Bone marrow aspirate smear. May-Grünwald-Giemsa stain.
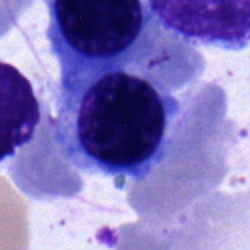
Q: What cell is this?
A: It is a band-form neutrophil.